Single-cell crop. Bone marrow smear — 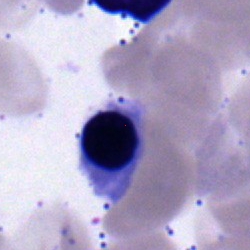 Q: What type of cell is this?
A: It is a normoblast.